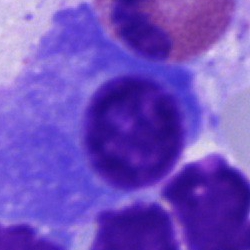 Cell = plasma cell.